Bone marrow aspirate smear
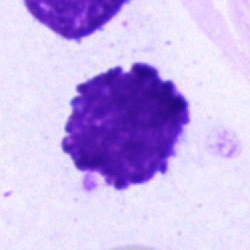
The cell shown is an artifact.